Brightfield, 40× oil-immersion objective. Pappenheim-stained. Bone marrow smear:
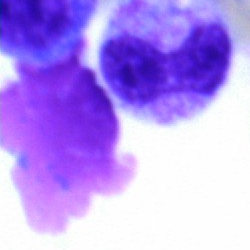
Cell type: artifact.